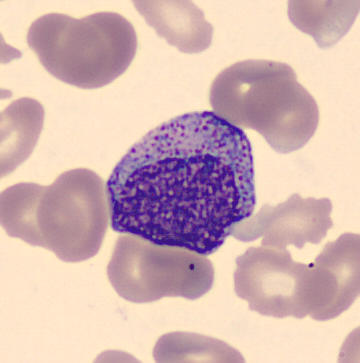 Image: Field centered on one cell. Peripheral blood film.

Cell at the center identified as a myelocyte.